Bone marrow smear
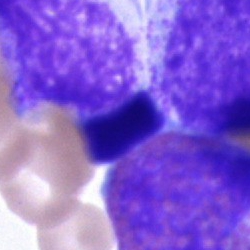 The cell type is unidentifiable cell.